Romanowsky stain. Peripheral blood film. 400×400:
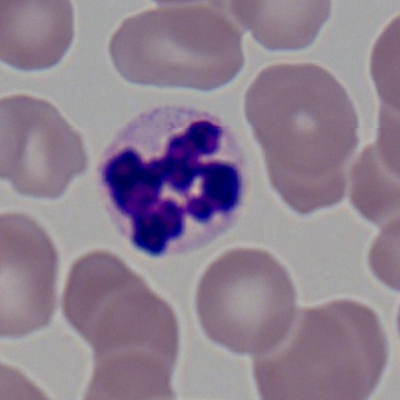
Specimen: peripheral blood smear.
Morphological class: neutrophil (segmented).
Lineage: myeloid.